Bone marrow aspirate smear — 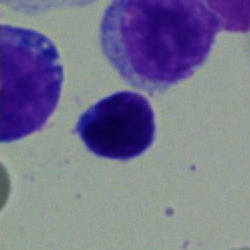 Morphological class: lymphocyte.